Bone marrow aspirate smear; 250×250 px — 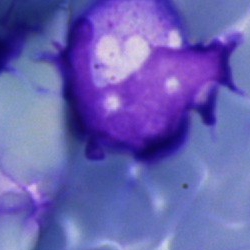 Cell: artefact.